Bone marrow aspirate smear. 250×250. Field centered on one cell
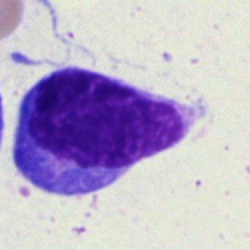

Morphology — lymphocyte.